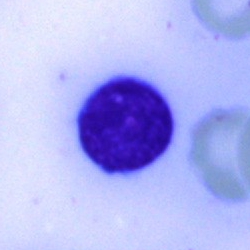

Specimen: bone marrow smear.
Cell type: lymphocyte.